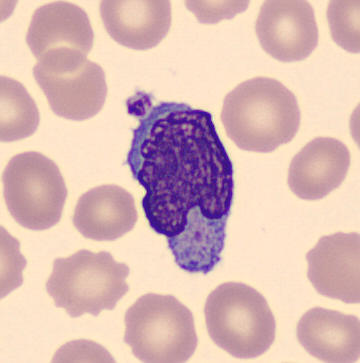

Preparation: Peripheral blood smear. Cell type: monocyte.